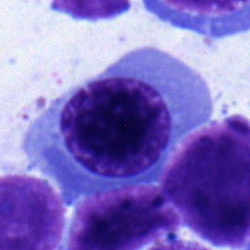 {"cell_type": "nucleated red cell", "lineage": "erythroid"}